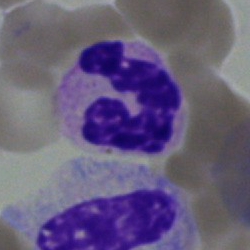

Morphology → segmented neutrophil.